Bone marrow aspirate smear · 40× oil immersion · Pappenheim-stained:
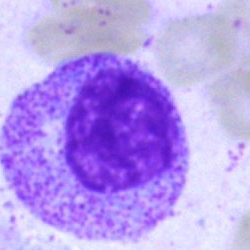 Specimen: bone marrow smear.
Cell type: myelocyte.